40× objective, oil immersion · bone marrow smear · single-cell crop — 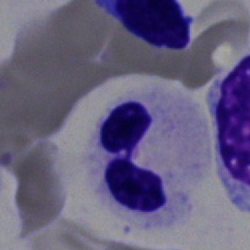 Specimen: bone marrow smear.
Cell type: segmented neutrophil.